Bone marrow aspirate smear — 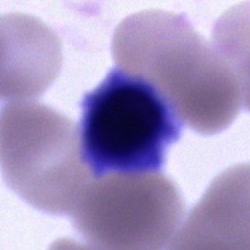

Showing an unidentifiable cell.